Peripheral blood film · Romanowsky-stained
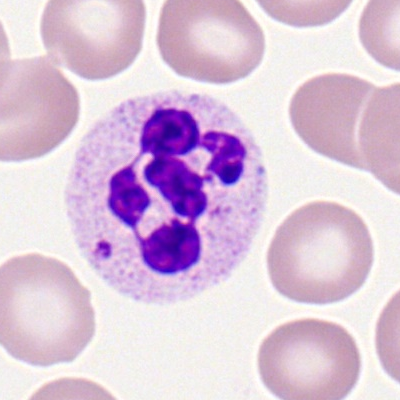

The morphological class is segmented neutrophil.